Bone marrow aspirate smear.
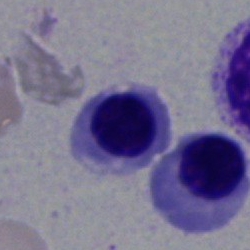Cell: erythroblast.